Bone marrow smear
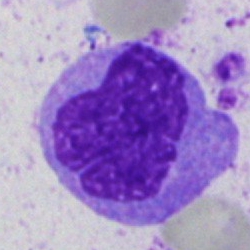

Classification — monocyte.